Bone marrow smear; May-Grünwald-Giemsa stain
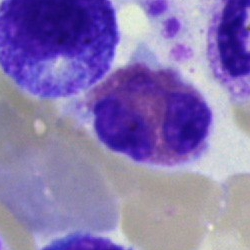
Eosinophilic granulocyte.